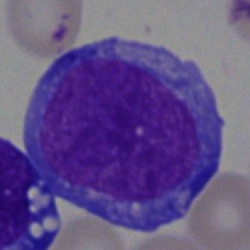Cell: blast.